M8 digital microscope (Precipoint), 100× oil immersion · peripheral blood film
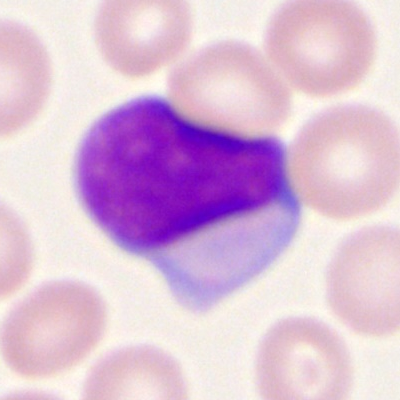
Classification = myeloid blast.